Field centered on one cell; bone marrow smear — 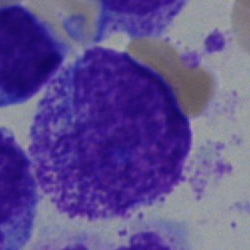 This is a myelocyte.